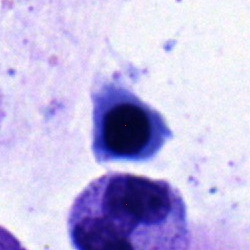A nucleated red cell on a bone marrow smear.